Bone marrow smear. Image size 250×250.
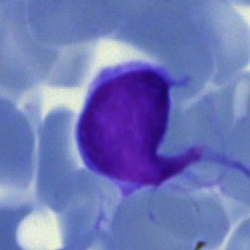Classification: lymphocyte.